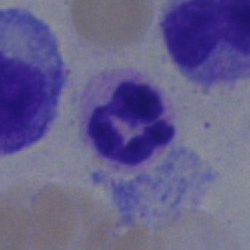

Cell: polymorphonuclear neutrophil.